May-Grünwald-Giemsa stain · field centered on one cell · bone marrow smear: 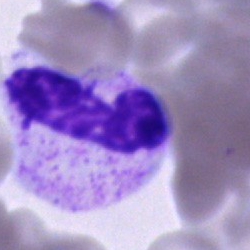
Classification = band neutrophil.